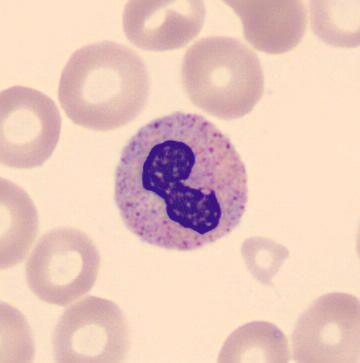Image: Peripheral blood film.
{"cell_type": "stab cell", "lineage": "myeloid"}